Bone marrow aspirate smear; cell of interest centered in the field
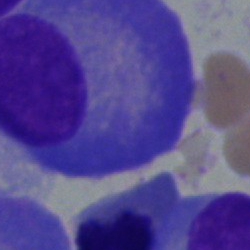 Specimen: bone marrow smear.
Cell type: plasma cell.